Bone marrow smear — 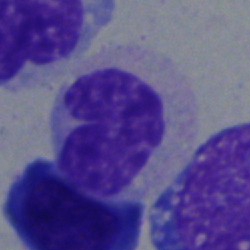 Morphology — band neutrophil.